Peripheral blood smear: 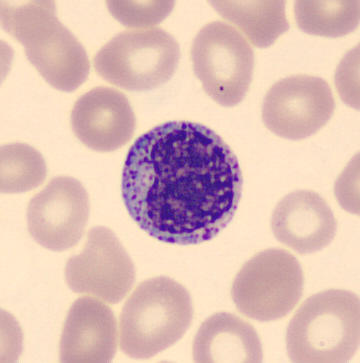

Morphology — myelocyte.